Bone marrow aspirate smear: 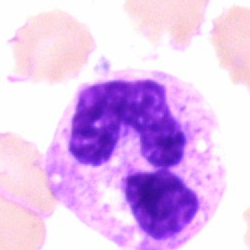

Cell type: polymorphonuclear neutrophil.